Bone marrow smear — 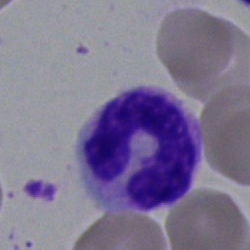
Q: What is the morphological classification of this cell?
A: A neutrophil (band).